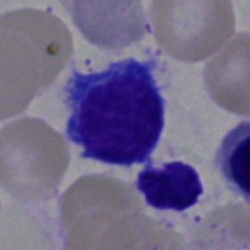 Bone marrow aspirate smear, cell at the center — lymphocyte.